Bone marrow smear: 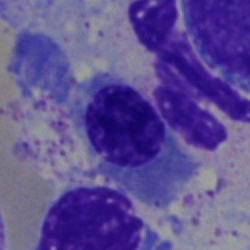

Specimen: bone marrow smear.
Classification: normoblast.